Bone marrow smear:
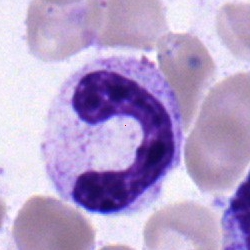 Neutrophil (segmented).